Bone marrow smear: 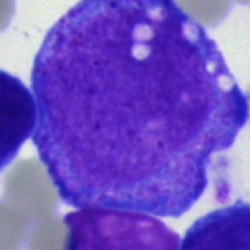 The cell is progranulocyte.